100× objective, oil immersion; single-cell crop; peripheral blood smear
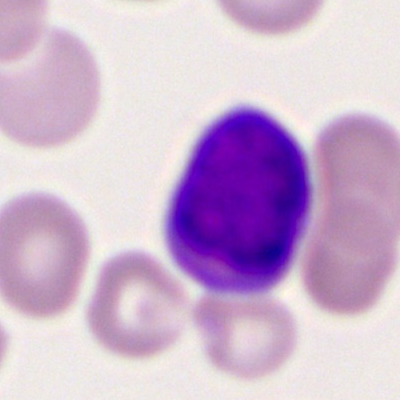

Q: Which cell type is shown here?
A: It is a segmented neutrophil.